Bone marrow smear
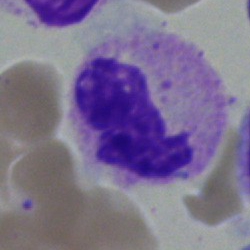
{"cell_type": "basophilic granulocyte"}